Bone marrow smear · brightfield microscopy, 40× oil immersion · image size 250×250
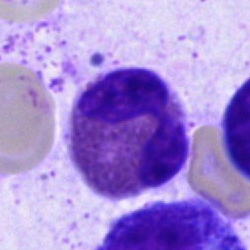The classification is eosinophil.